Bone marrow aspirate smear
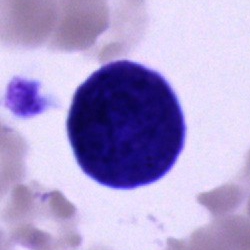 Morphological class: unidentifiable cell.